Bone marrow aspirate smear — 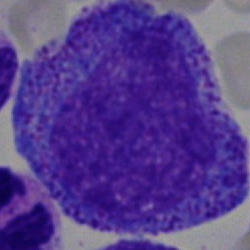

A progranulocyte.